Bone marrow smear.
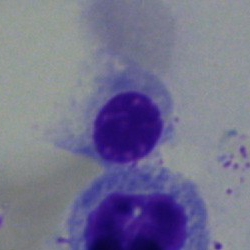 Q: What is shown here?
A: This is a normoblast.